Bone marrow smear; single-cell crop.
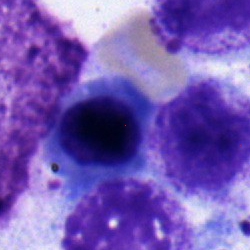 The cell shown is a normoblast.